Peripheral blood smear. Romanowsky-stained.
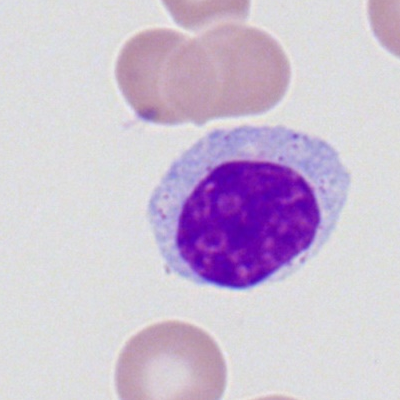

Specimen: peripheral blood film.
Cell: lymphocyte.